Bone marrow aspirate smear; single-cell crop:
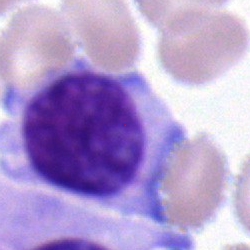A lymphocyte.